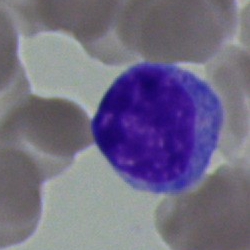 Morphology consistent with a lymphocyte.